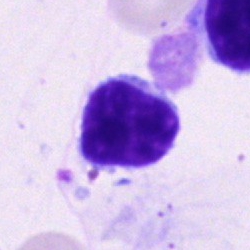
Q: Identify the cell.
A: It is a lymphocyte.